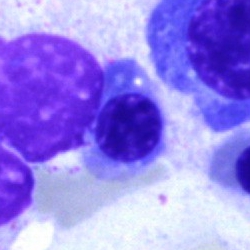Morphology → normoblast.